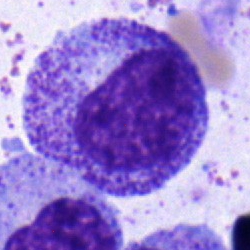
Classification = myelocyte.